Bone marrow smear
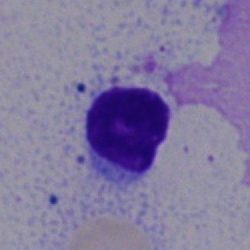Q: What is the morphological classification of this cell?
A: A lymphocyte.